Bone marrow smear:
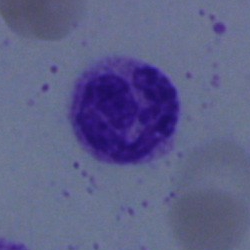Specimen: bone marrow aspirate smear.
Classification: neutrophil (segmented).
Lineage: myeloid.